Peripheral blood film
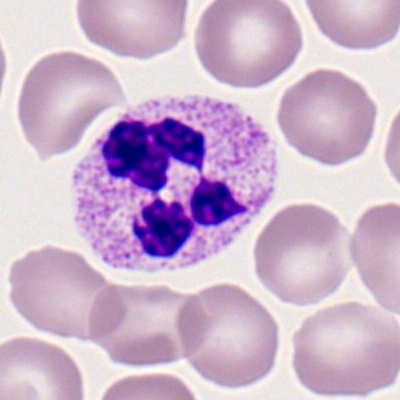Cell type — neutrophil (segmented).